Bone marrow aspirate smear: 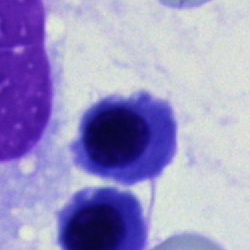 The cell shown is an erythroblast.